Bone marrow aspirate smear. Single-cell crop: 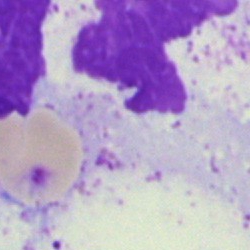
{"cell_type": "artefact"}